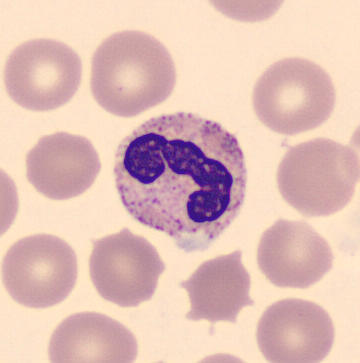 The cell is neutrophil (band). Preparation: Single-cell crop; peripheral blood smear.